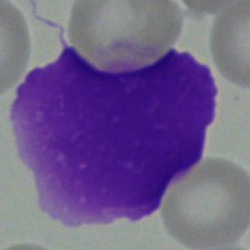
Q: What is shown here?
A: An artefact.